Bone marrow smear — 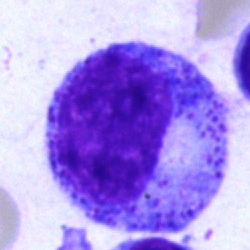
Q: Identify the cell.
A: Progranulocyte.